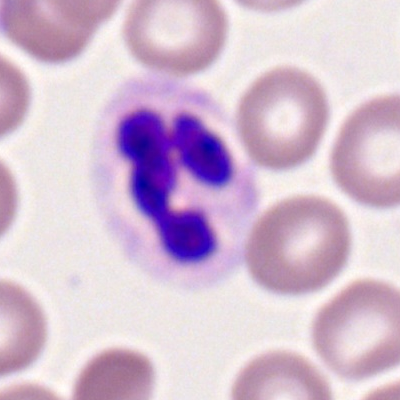
Q: Which cell type is shown here?
A: It is a polymorphonuclear neutrophil.